Bone marrow aspirate smear; 250×250 px
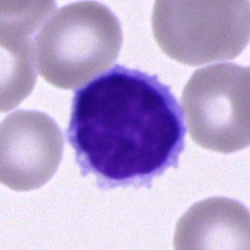
Impression → lymphocyte.